Bone marrow aspirate smear; brightfield microscopy, 40× oil immersion: 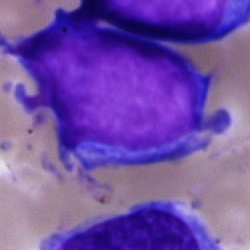Impression → blast.